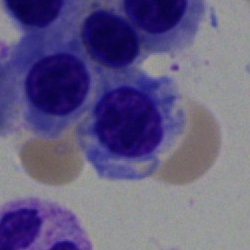Q: Identify the cell.
A: Nucleated red blood cell.